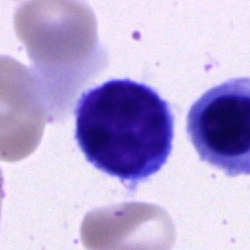 A lymphocyte.